Bone marrow smear
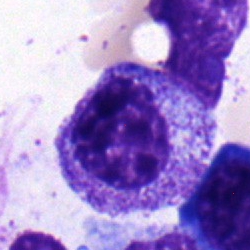 Morphology → myelocyte.